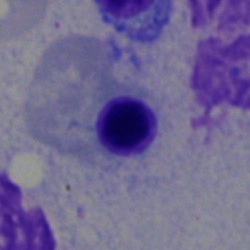

{"cell_type": "erythroblast", "lineage": "erythroid"}